May-Grünwald-Giemsa/Pappenheim stain · bone marrow aspirate smear
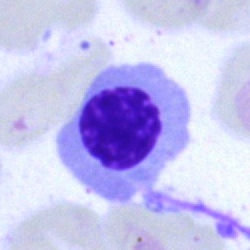Nucleated red blood cell.